Bone marrow smear — 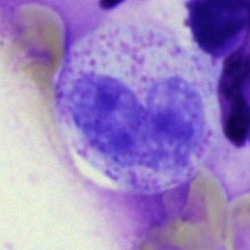 Band-form neutrophil.